Bone marrow aspirate smear:
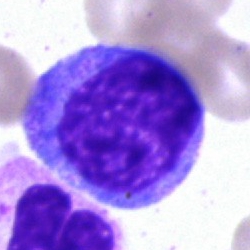Morphological class: promyelocyte.